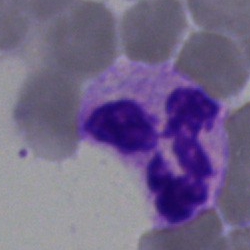 Morphology → neutrophil (segmented).